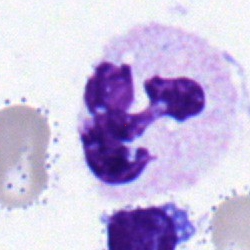Q: What is the morphological classification of this cell?
A: Segmented neutrophil.